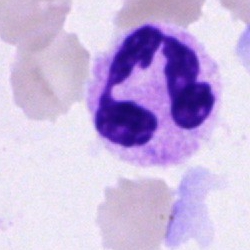 Q: What cell is this?
A: A neutrophil (segmented).